Bone marrow aspirate smear: 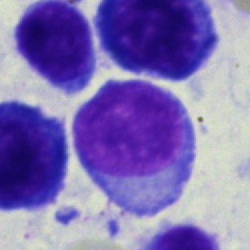

Lymphocyte.